Bone marrow smear:
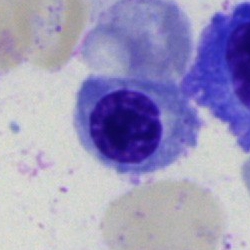

Classification = erythroblast.